Pappenheim-stained; bone marrow smear; cropped around one cell — 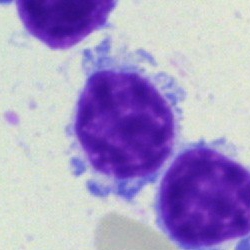Lymphocyte.